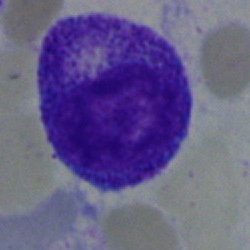

Specimen: bone marrow aspirate smear.
Cell: promyelocyte.
Lineage: myeloid.